Peripheral blood film; Romanowsky-type stain:
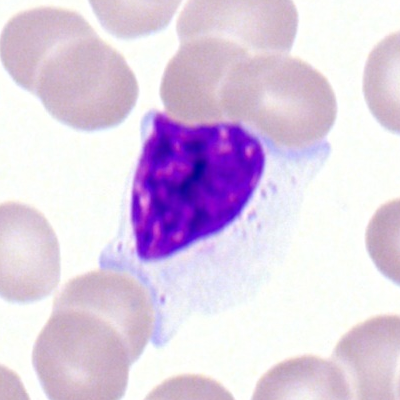{"cell_type": "typical lymphocyte", "lineage": "lymphoid"}